May-Grünwald-Giemsa stain; bone marrow aspirate smear.
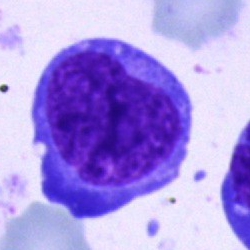 The classification is blast cell.